Peripheral blood film:
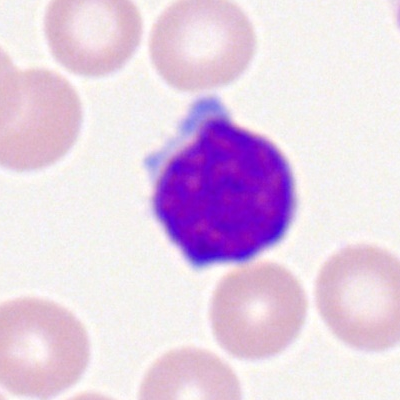Q: What cell is this?
A: This is a typical lymphocyte.